Peripheral blood smear. 100× oil immersion, 14.14 px/µm. Cell of interest centered in the field — 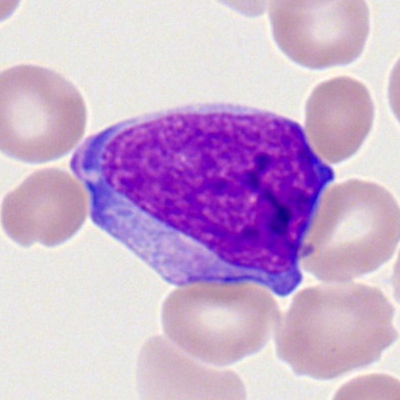
The cell is myeloid blast.